Bone marrow aspirate smear; single-cell crop:
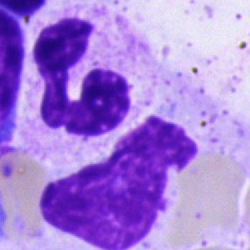Specimen: bone marrow aspirate smear.
Morphological class: segmented neutrophil.